Bone marrow smear. Single-cell crop. May-Grünwald-Giemsa stain:
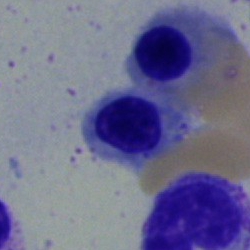

Showing a nucleated red cell.